Bone marrow smear: 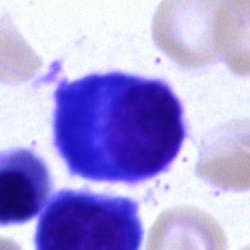

Morphological class: plasma cell.